Bone marrow smear — 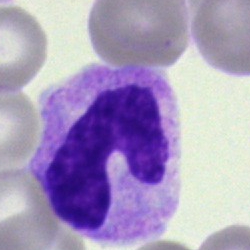Cell type — neutrophil (band).